Bone marrow aspirate smear · cropped around one cell — 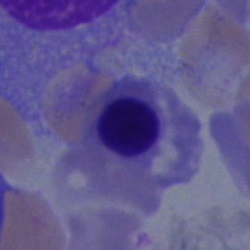

Impression — normoblast.